Bone marrow smear · cropped around one cell · 250×250
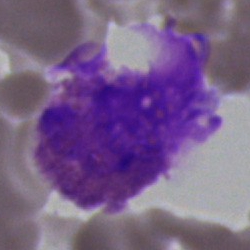

Classification — artifact.